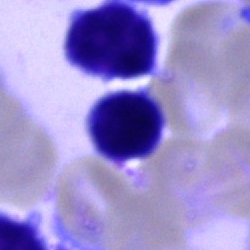

A lymphocyte.